Bone marrow smear
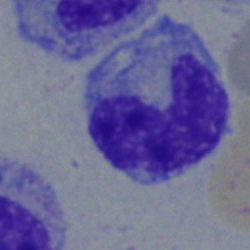

The cell shown is a band-form neutrophil.